MGG-stained · 250 by 250 pixels · bone marrow aspirate smear — 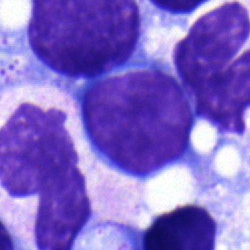Cell at the center identified as a segmented neutrophil.